Bone marrow aspirate smear.
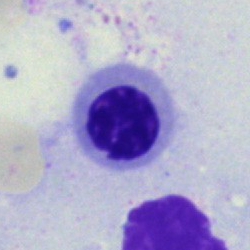Showing a nucleated red cell.